Bone marrow aspirate smear; image size 250×250.
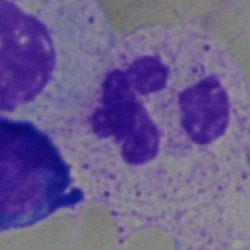
Showing a neutrophil (segmented).